Peripheral blood film; single-cell crop: 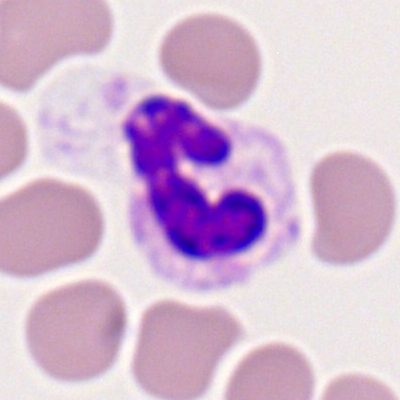 Showing a polymorphonuclear neutrophil.